Brightfield, 40× oil-immersion objective; bone marrow aspirate smear; 250×250 px
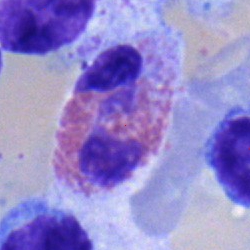Eosinophil.